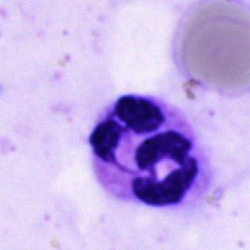 A neutrophil (segmented) on a bone marrow smear.